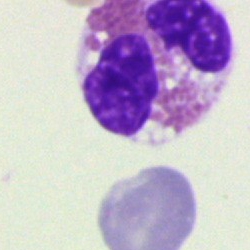
Specimen: bone marrow aspirate smear.
Cell: eosinophil.